Bone marrow aspirate smear.
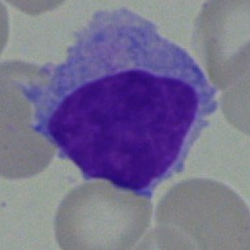
This is a lymphocyte.